Bone marrow smear: 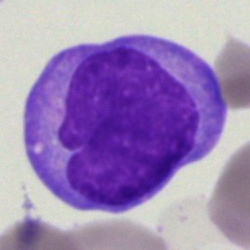

Cell at the center identified as a blast.